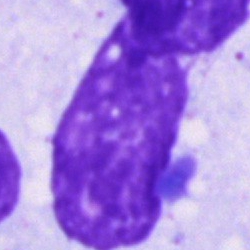Q: What is shown here?
A: Artifact.